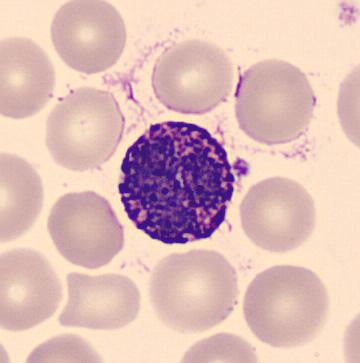 Specimen: peripheral blood smear.
Morphological class: basophil. Imaged on a CellaVision DM96 analyser.